40× oil immersion · bone marrow aspirate smear · field centered on one cell:
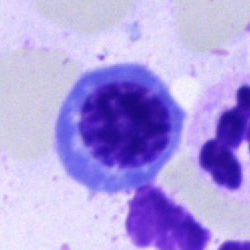
This is an erythroblast.